Bone marrow smear; cropped around one cell.
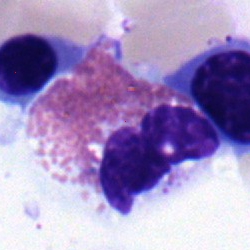

Morphology consistent with an eosinophilic granulocyte.